Bone marrow smear:
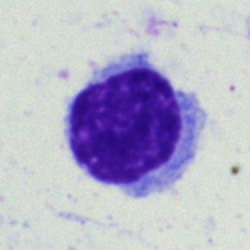 Morphology consistent with a lymphocyte.